Field centered on one cell · bone marrow aspirate smear — 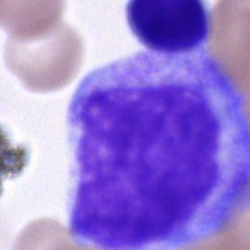

Progranulocyte.